Bone marrow smear; May-Grünwald-Giemsa stain; cell of interest centered in the field
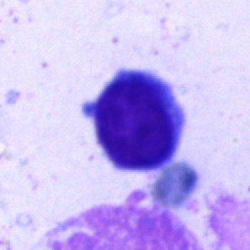Showing a lymphocyte.